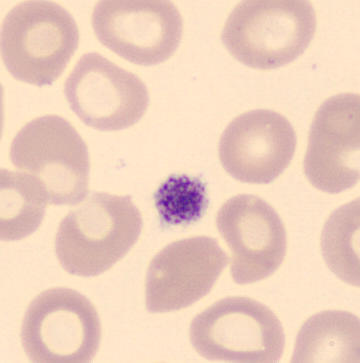

Morphology — thrombocyte.

Preparation: Image size 360×363 · peripheral blood film.